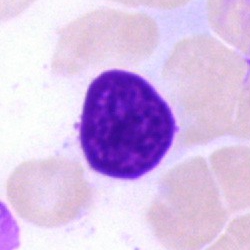 Showing an artefact.